Bone marrow aspirate smear — 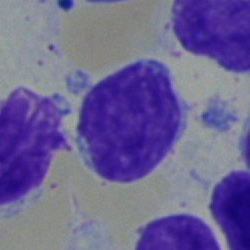This is a lymphocyte.